Peripheral blood smear — 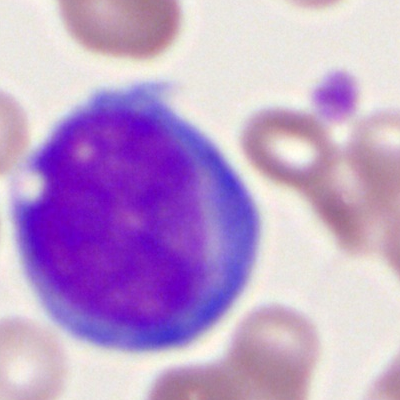
Morphological class — myeloid blast.